May-Grünwald-Giemsa/Pappenheim stain. Bone marrow aspirate smear
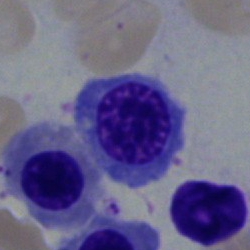 Q: What cell is this?
A: An erythroblast.